250×250. MGG-stained. Bone marrow aspirate smear.
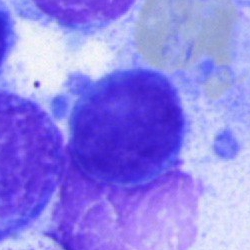Cell type = lymphocyte.